Single-cell crop. Brightfield, 40× oil-immersion objective. Bone marrow smear.
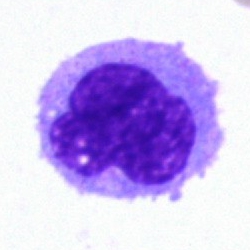

Morphology — monocyte.